250×250; bone marrow smear; single-cell crop.
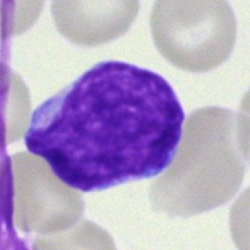

Blast cell.